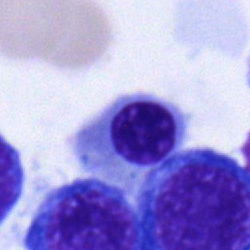 Q: Identify the cell.
A: Nucleated red blood cell.